Bone marrow smear — 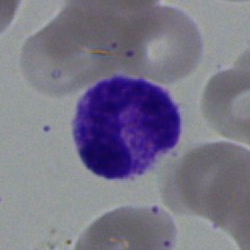
Impression → neutrophil (segmented).